Bone marrow aspirate smear — 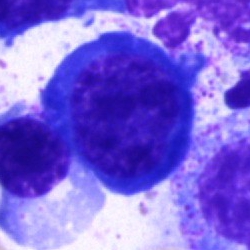Morphological class — erythroblast.